Bone marrow aspirate smear: 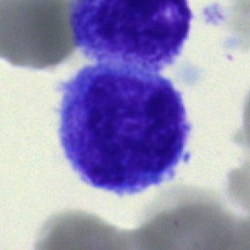
Cell type — unidentifiable cell.